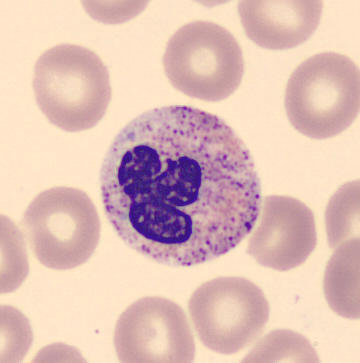
Preparation: Peripheral blood film.

Polymorphonuclear neutrophil.